Bone marrow aspirate smear: 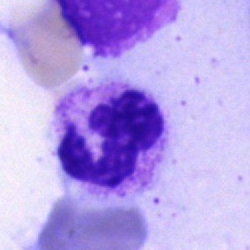
Impression — polymorphonuclear neutrophil.